Single-cell crop. Pappenheim-stained. Bone marrow aspirate smear:
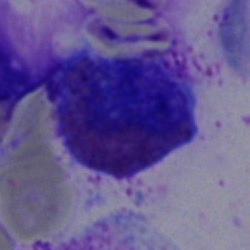 Q: Which cell type is shown here?
A: This is an eosinophilic granulocyte.